Bone marrow aspirate smear: 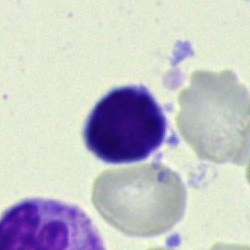

Morphology — lymphocyte.